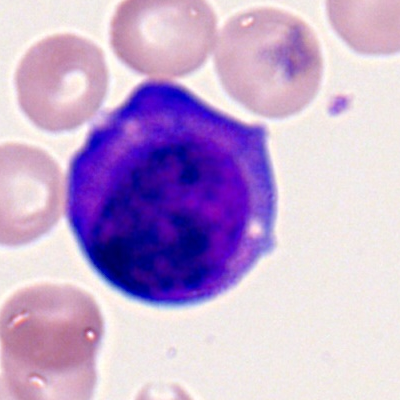 {"cell_type": "myeloid blast"}